Bone marrow aspirate smear:
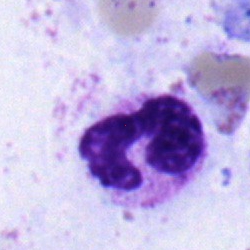
Specimen: bone marrow aspirate smear.
Cell type: segmented neutrophil.
Lineage: myeloid.